40× objective, oil immersion · bone marrow aspirate smear — 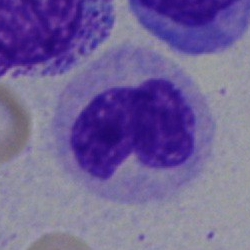 The cell type is band neutrophil.